Bone marrow smear; 40× objective, oil immersion
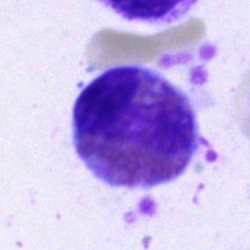This is an eosinophilic granulocyte.